Bone marrow smear
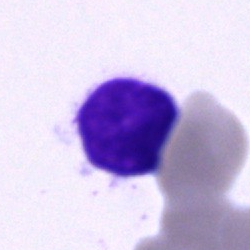
Specimen: bone marrow aspirate smear.
Morphological class: unidentifiable cell.